Bone marrow smear; cell of interest centered in the field
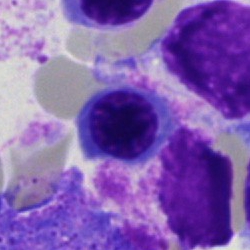

Morphology consistent with an erythroblast.